May-Grünwald-Giemsa/Pappenheim stain · bone marrow smear · 40× oil immersion
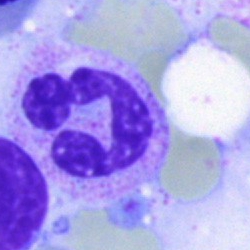Classification = segmented neutrophil.